Bone marrow smear: 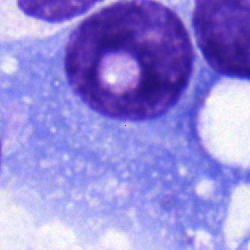 The morphological class is plasmacyte.